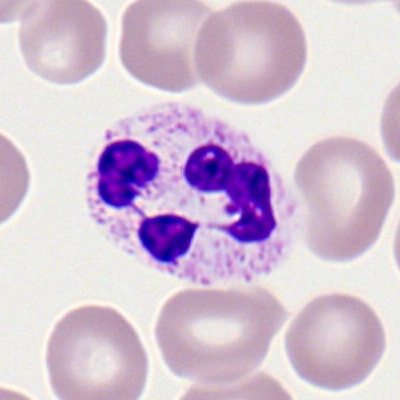This is a neutrophil (segmented).